Bone marrow aspirate smear. May-Grünwald-Giemsa stain. Field centered on one cell:
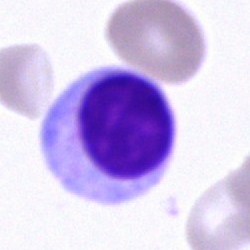

{"cell_type": "lymphocyte", "lineage": "lymphoid"}